Bone marrow smear — 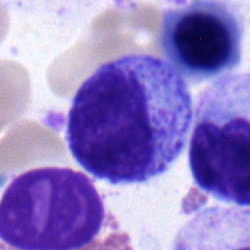
Cell = myelocyte.